Bone marrow aspirate smear: 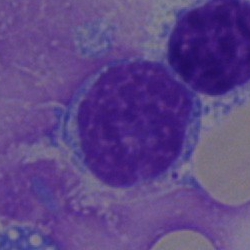

Cell: lymphocyte.